CellaVision DM96 digital cell image; cropped around one cell; peripheral blood film — 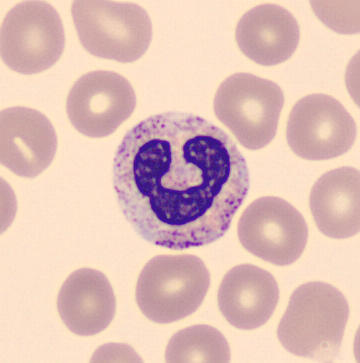 Band-form neutrophil.